40× objective, oil immersion. 250 by 250 pixels. Bone marrow aspirate smear
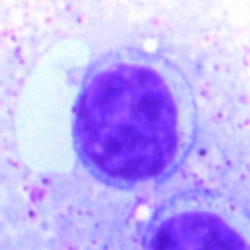

Impression → lymphocyte.